Single-cell crop; bone marrow aspirate smear: 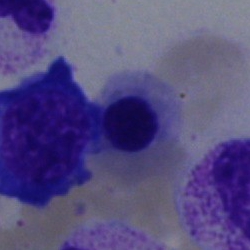

Classification — erythroblast.